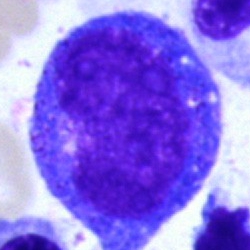Bone marrow smear showing a promyelocyte.